Bone marrow smear · image size 250×250:
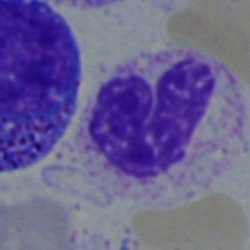
Classification = band-form neutrophil.